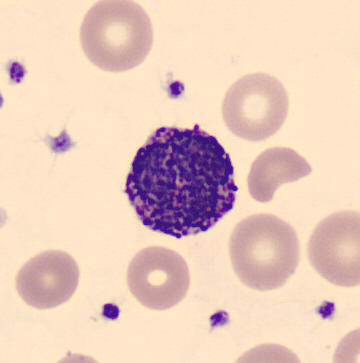
Peripheral blood smear. 360 by 363 pixels. The cell is basophil.